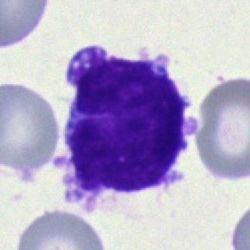
Cell type: blast.